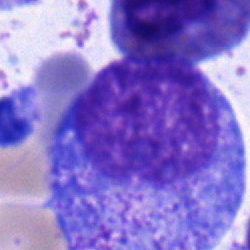 This is a promyelocyte.